250×250. Bone marrow smear. 40× objective, oil immersion — 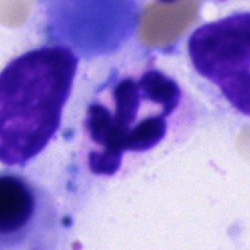
Neutrophil (segmented).